Bone marrow smear.
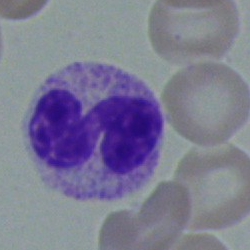 Morphological class: neutrophil (band).